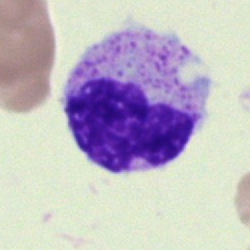

Morphological class — polymorphonuclear neutrophil.